May-Grünwald-Giemsa/Pappenheim stain. Bone marrow smear: 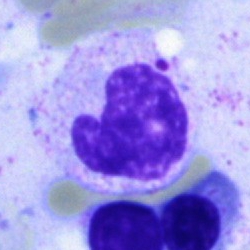
Morphology consistent with a metamyelocyte.